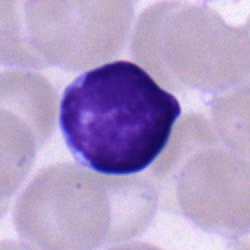
This is a lymphocyte.